Bone marrow smear: 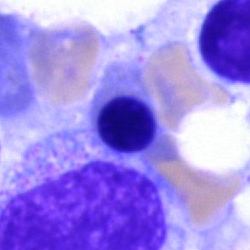
Classification — nucleated red blood cell.